Bone marrow smear.
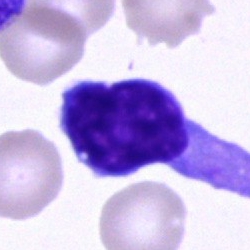Lymphocyte.